Bone marrow smear
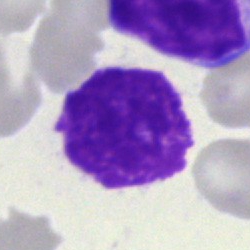

Morphology consistent with a Gumprecht shadow.